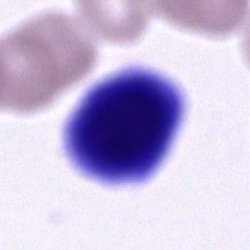
Q: What is the morphological classification of this cell?
A: An unidentifiable cell.